Peripheral blood film.
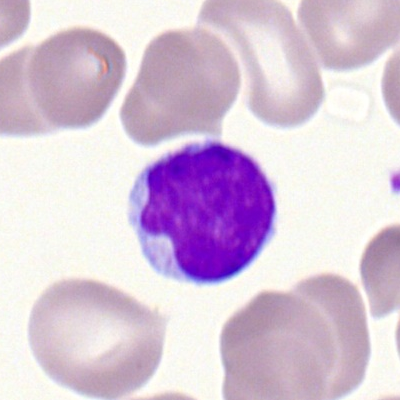 This is a lymphocyte.